May-Grünwald-Giemsa/Pappenheim stain · bone marrow smear — 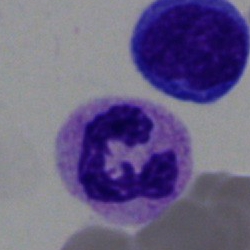

Specimen: bone marrow aspirate smear.
Classification: polymorphonuclear neutrophil.
Lineage: myeloid.